Romanowsky stain · 400 by 400 pixels · peripheral blood film: 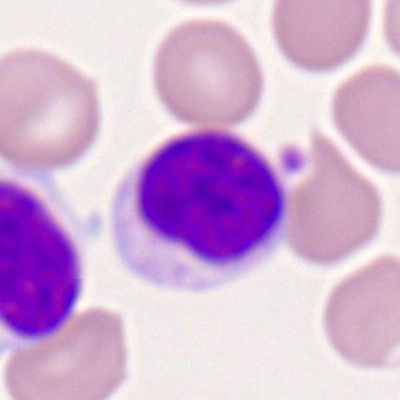

Impression → typical lymphocyte.